Bone marrow smear: 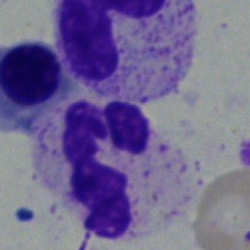The classification is neutrophil (segmented).